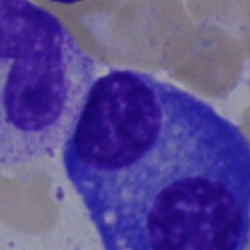 Morphological class: plasmacyte.